M8 digital microscope (Precipoint), 100× oil immersion. Peripheral blood film. Field centered on one cell.
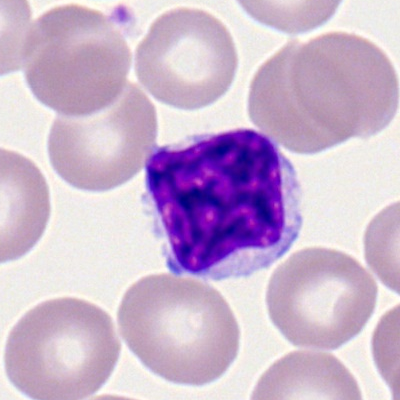
Q: What is shown here?
A: It is a lymphocyte.